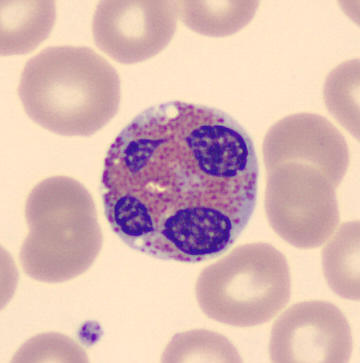

Identified as an eosinophilic granulocyte. Peripheral blood smear.